Single-cell crop · bone marrow aspirate smear — 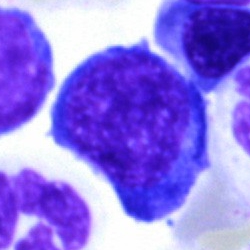 This is an erythroblast.